May-Grünwald-Giemsa stain. Bone marrow aspirate smear — 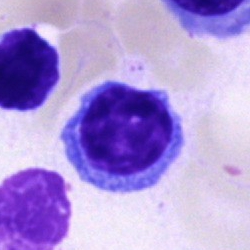
A lymphocyte.